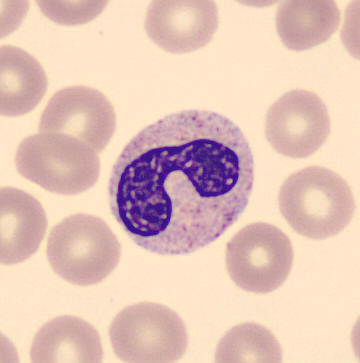{"cell_type": "band-form neutrophil", "lineage": "myeloid"} Peripheral blood smear.